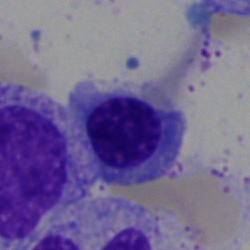
A normoblast on a bone marrow smear.